Bone marrow aspirate smear · Pappenheim-stained
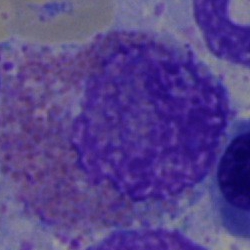 Impression — eosinophilic granulocyte.